Single-cell crop; bone marrow aspirate smear: 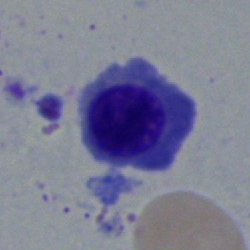Morphology consistent with a nucleated red cell.